Brightfield microscopy, 40× oil immersion. Bone marrow aspirate smear: 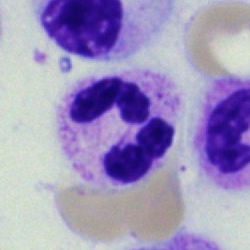 Specimen: bone marrow smear.
Cell: neutrophil (segmented).
Lineage: myeloid.